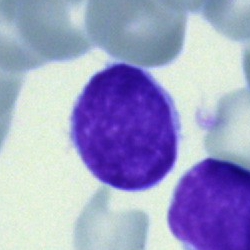
Q: Identify the cell.
A: It is a lymphocyte.